250×250 · bone marrow smear
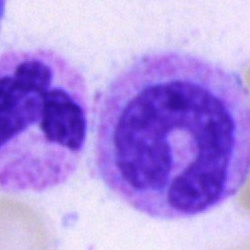

Morphological class — stab cell.